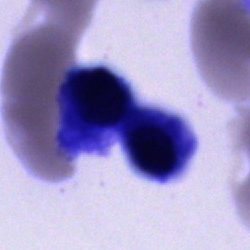
An unidentifiable cell.